Bone marrow smear; single-cell crop.
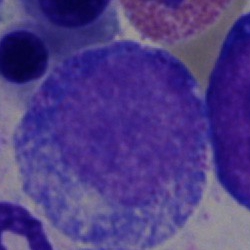 Cell — promyelocyte.